Bone marrow smear.
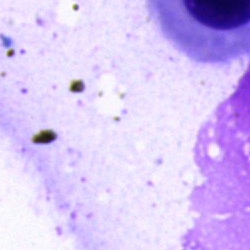
Showing an artefact.